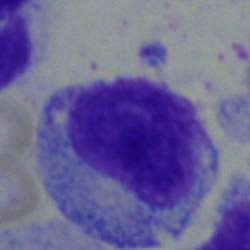

Classification — myelocyte.